Bone marrow smear.
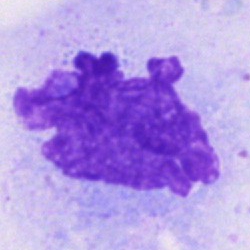

Cell — artifact.